Cropped around one cell. 250 by 250 pixels. Bone marrow smear:
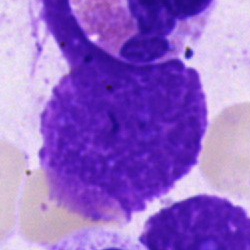

Showing an artifact.